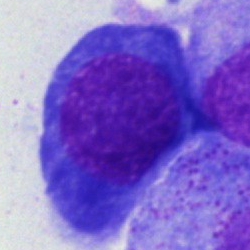{"cell_type": "nucleated red cell"}